Bone marrow smear; cell of interest centered in the field: 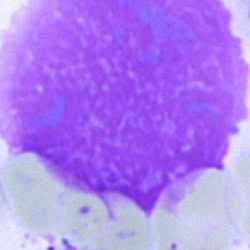

Cell — artefact.